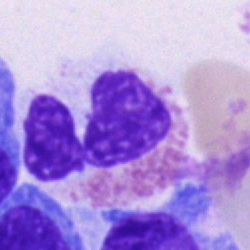
Q: What cell is this?
A: Eosinophil.